Brightfield microscopy, 40× oil immersion · bone marrow smear — 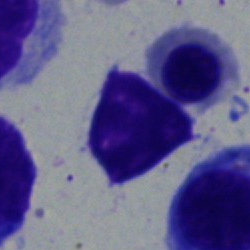Erythroblast.